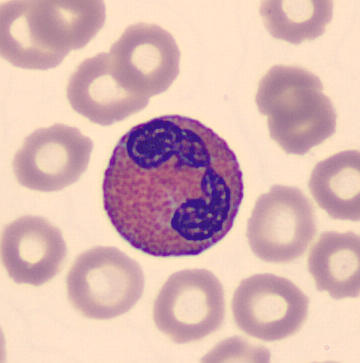

Eosinophil.